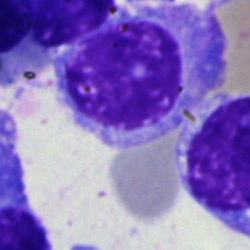 Plasmacyte.